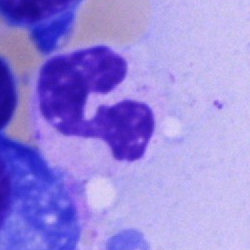 The cell is neutrophil (segmented).